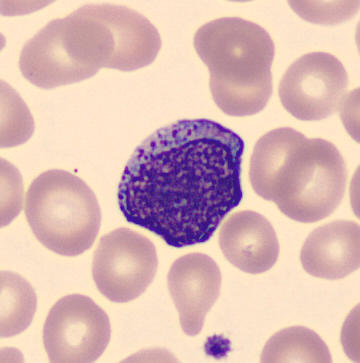
Peripheral blood film.

The morphological class is myelocyte.